Bone marrow aspirate smear.
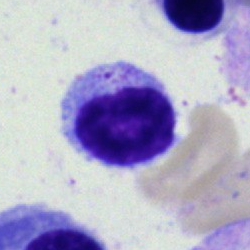 Specimen: bone marrow smear.
Cell type: lymphocyte.
Lineage: lymphoid.